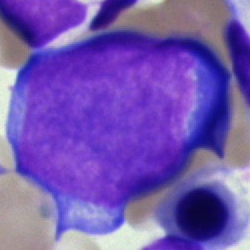
Morphology → proerythroblast.